Bone marrow aspirate smear · 40× oil immersion · May-Grünwald-Giemsa stain.
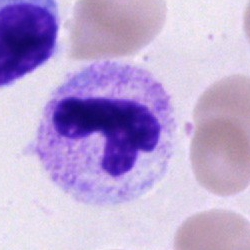

The morphological class is segmented neutrophil.